Bone marrow smear: 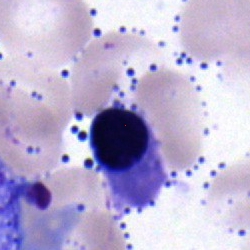{"cell_type": "nucleated red cell", "lineage": "erythroid"}